Peripheral blood film:
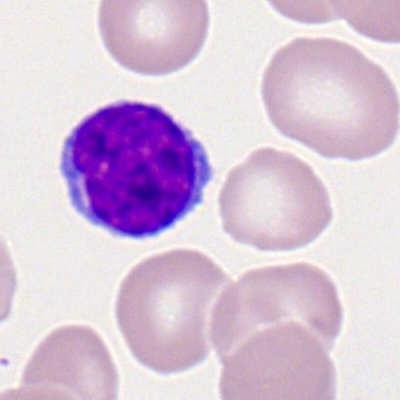Q: Identify the cell.
A: It is a typical lymphocyte.